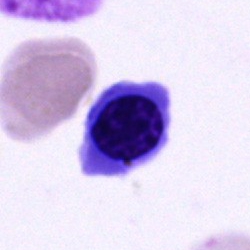
Bone marrow smear showing a normoblast.